Peripheral blood film · brightfield, 100× oil-immersion objective.
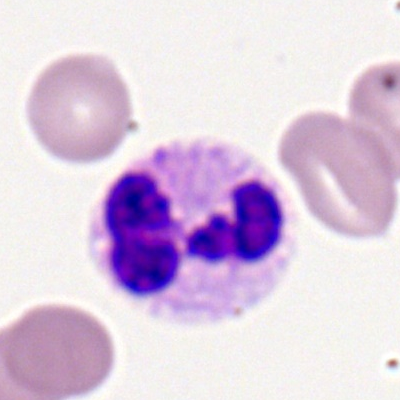 Cell = neutrophil (segmented).